Bone marrow aspirate smear.
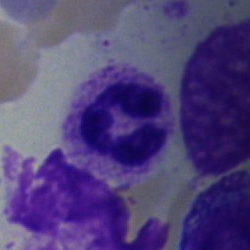

Specimen: bone marrow aspirate smear.
Cell: segmented neutrophil.
Lineage: myeloid.